250 by 250 pixels; bone marrow smear:
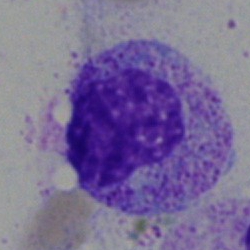 Showing a metamyelocyte.